Bone marrow aspirate smear. May-Grünwald-Giemsa stain:
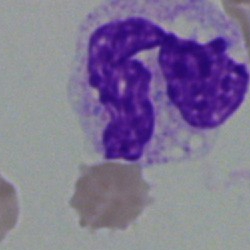

Specimen: bone marrow aspirate smear.
Classification: neutrophil (segmented).
Lineage: myeloid.